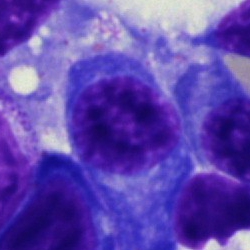
Q: What cell is this?
A: Plasma cell.